Bone marrow smear
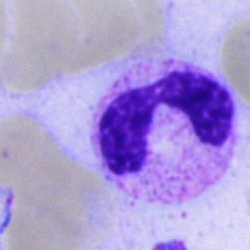

Classification — neutrophil (segmented).